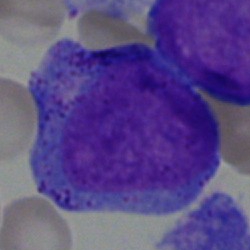 Morphological class: progranulocyte.